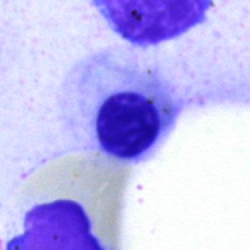Classification: normoblast.